Bone marrow aspirate smear.
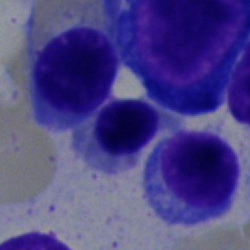

Morphology consistent with a nucleated red blood cell.